Bone marrow aspirate smear; cell of interest centered in the field
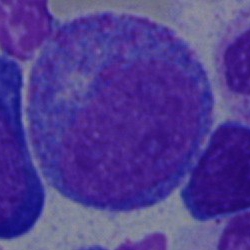
Promyelocyte.